MGG-stained; bone marrow smear; 40× objective, oil immersion: 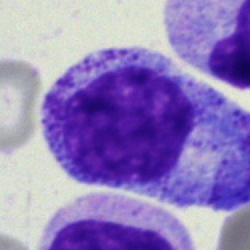 Impression → myelocyte.